Bone marrow smear:
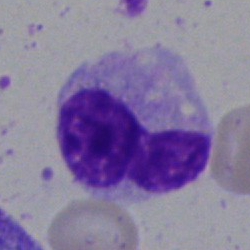Q: What is shown here?
A: This is a stab cell.